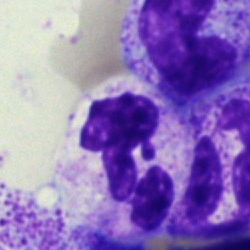

A polymorphonuclear neutrophil on a bone marrow smear.